Bone marrow aspirate smear · brightfield microscopy, 40× oil immersion · cropped around one cell — 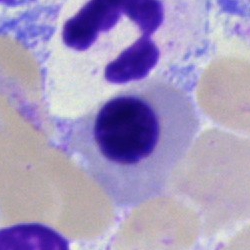
Specimen: bone marrow smear.
Morphological class: nucleated red blood cell.
Lineage: erythroid.